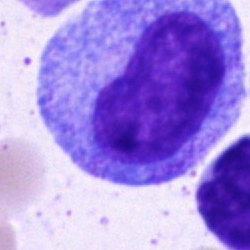

Showing a progranulocyte.